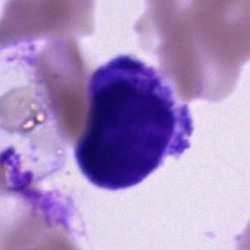

Classification = unidentifiable cell.